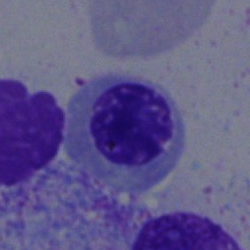 This is an erythroblast.